Bone marrow smear.
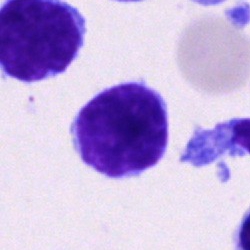A lymphocyte.